Peripheral blood smear: 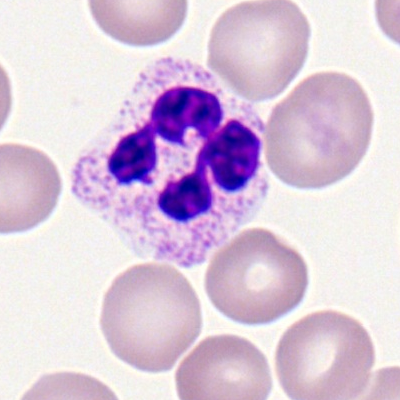Morphology consistent with a polymorphonuclear neutrophil.